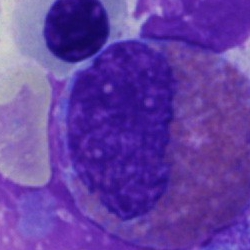

The classification is eosinophilic granulocyte.